Bone marrow smear — 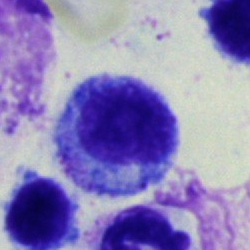
Cell type: progranulocyte.